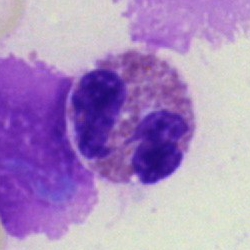This is an eosinophil.